Peripheral blood film
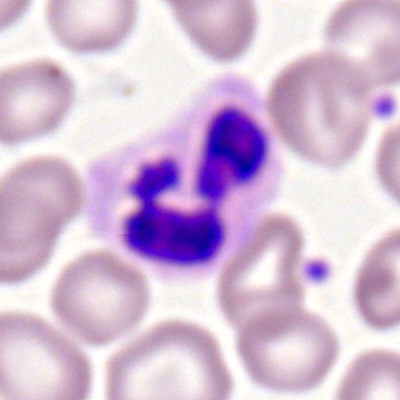Showing a neutrophil (segmented).